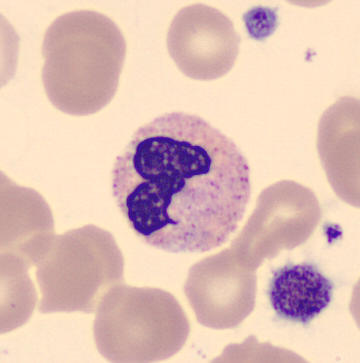Morphological class: polymorphonuclear neutrophil.